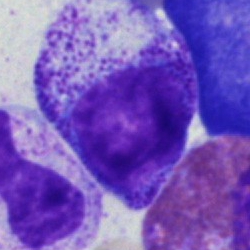Q: What cell is this?
A: Myelocyte.